40× oil immersion · bone marrow aspirate smear
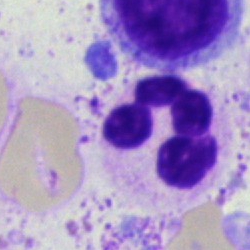Morphology → polymorphonuclear neutrophil.